Bone marrow aspirate smear
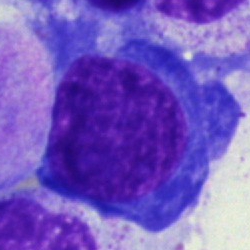

Cell type — nucleated red cell.